Bone marrow smear.
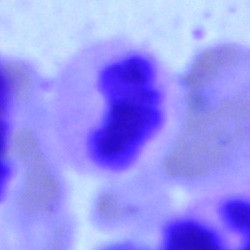

Morphology → polymorphonuclear neutrophil.